Bone marrow smear: 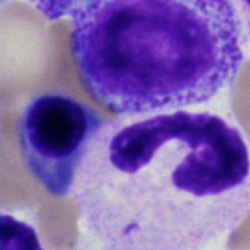Morphology consistent with a segmented neutrophil.